Bone marrow smear. 40× oil immersion.
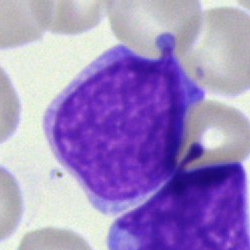

Cell type = blast.